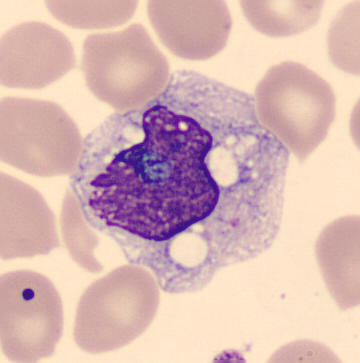Morphology — monocyte.